Bone marrow smear
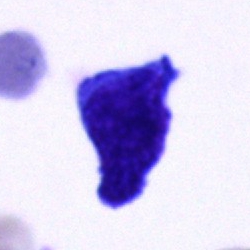Cell at the center identified as a blast.